Field centered on one cell. Bone marrow aspirate smear:
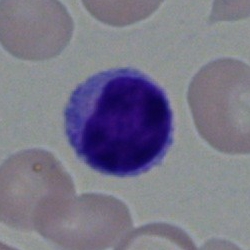 A lymphocyte.